Bone marrow smear
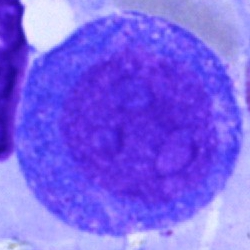 Q: Which cell type is shown here?
A: This is a progranulocyte.